40× oil immersion · 250×250 · bone marrow aspirate smear — 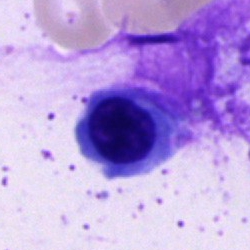
Cell type: nucleated red blood cell.